Bone marrow aspirate smear
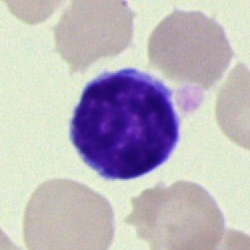

Cell at the center identified as a lymphocyte.